MGG-stained · bone marrow smear · 40× oil immersion.
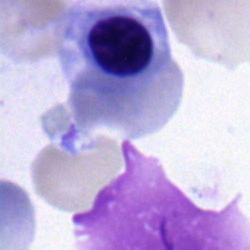 Erythroblast.